Bone marrow smear:
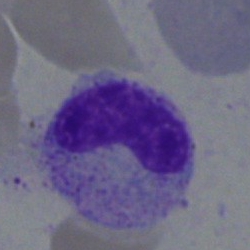 Q: What is shown here?
A: It is a band neutrophil.